Bone marrow smear
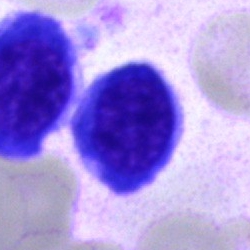 A nucleated red blood cell.